Bone marrow smear: 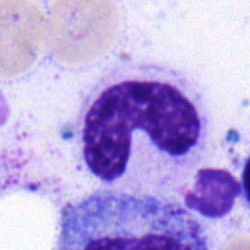

This is a band-form neutrophil.